Bone marrow aspirate smear. Field centered on one cell: 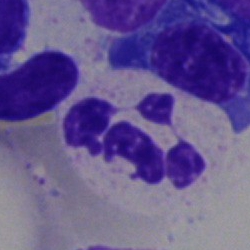
Cell: polymorphonuclear neutrophil.